Bone marrow smear: 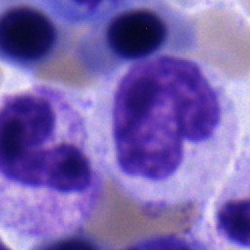

Showing a metamyelocyte.